Brightfield, 100× oil-immersion objective. Peripheral blood film.
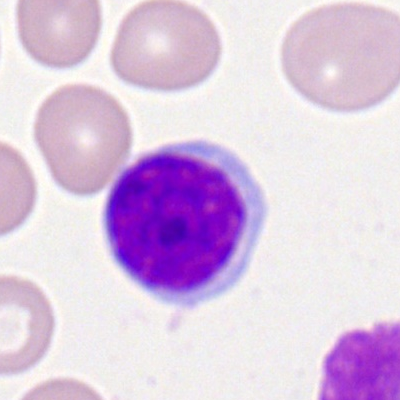Cell: typical lymphocyte.